Bone marrow aspirate smear:
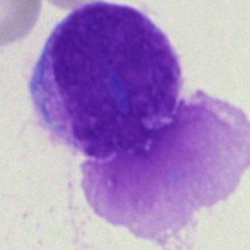 An artefact.